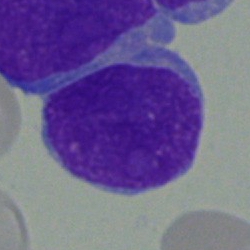Specimen: bone marrow aspirate smear.
Cell type: blast.